Peripheral blood smear — 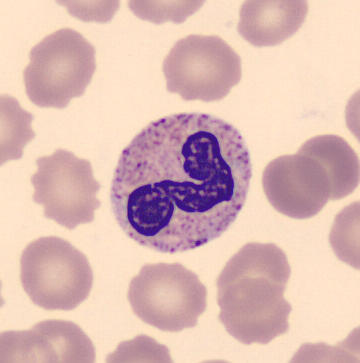 Identified as a neutrophil (segmented).